Bone marrow aspirate smear — 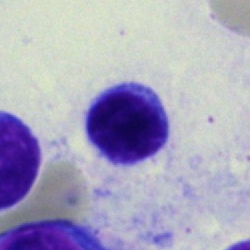

Cell — lymphocyte.